Bone marrow aspirate smear:
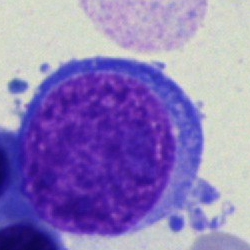
Morphology — normoblast.